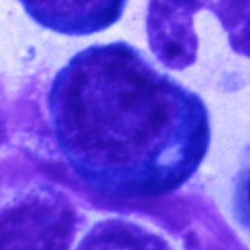

A proerythroblast on a bone marrow smear.